250 by 250 pixels. Field centered on one cell. Bone marrow aspirate smear — 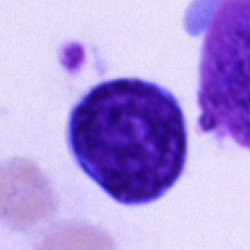 Cell type = blast.